Bone marrow smear: 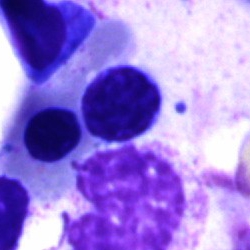 An unidentifiable cell.